Peripheral blood film · Romanowsky-type stain.
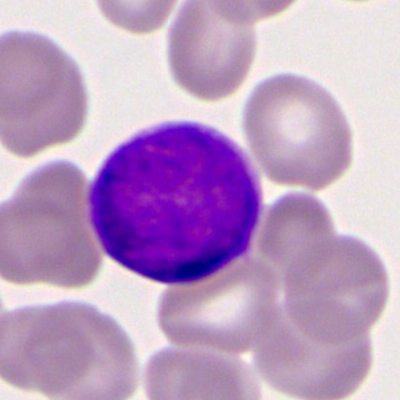 Morphological class = myeloid blast.